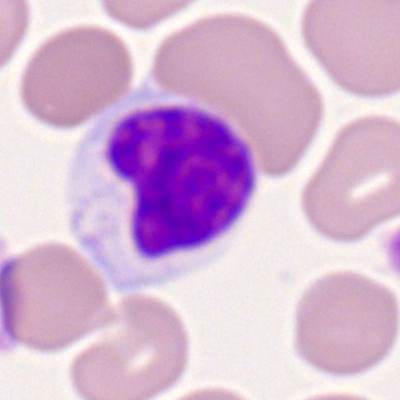 Impression — lymphocyte.